Peripheral blood smear; imaged on a CellaVision DM96 analyser:
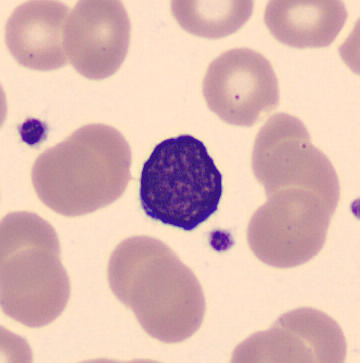 Cell: lymphocyte.